Single-cell crop; bone marrow aspirate smear:
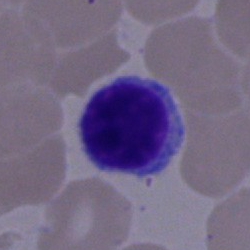Showing a lymphocyte.